Bone marrow smear: 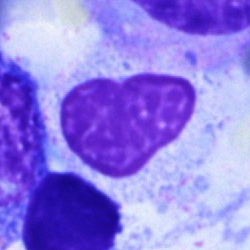 Showing an artifact.